40× oil immersion. Bone marrow aspirate smear:
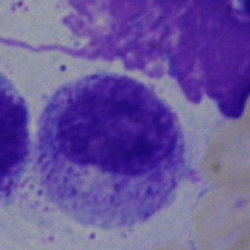

Cell at the center identified as a myelocyte.